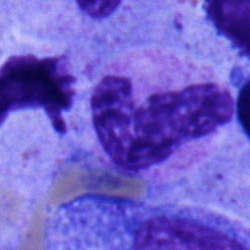Q: Identify the cell.
A: A neutrophil (band).